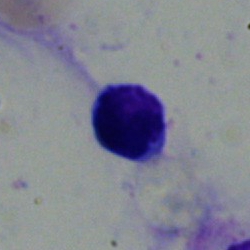 Specimen: bone marrow aspirate smear.
Morphological class: lymphocyte.
Lineage: lymphoid.